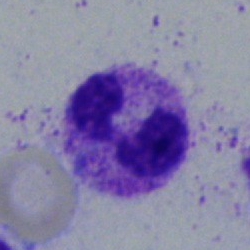

Q: What is the morphological classification of this cell?
A: A neutrophil (segmented).